Bone marrow smear: 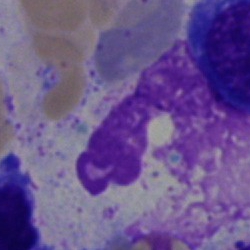

Q: What is shown here?
A: An artifact.